Bone marrow smear
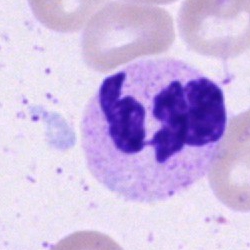The cell is neutrophil (segmented).